250 by 250 pixels; bone marrow smear:
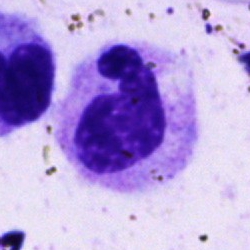Cell at the center identified as a neutrophil (segmented).